Bone marrow smear.
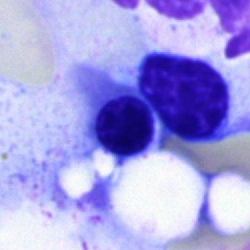 Q: What is shown here?
A: This is a normoblast.